Peripheral blood film
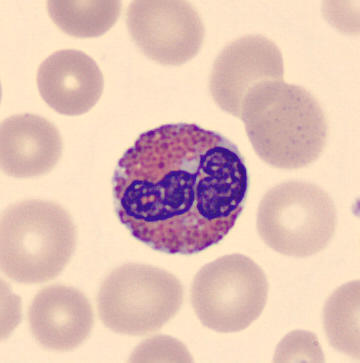 Showing an eosinophilic granulocyte.